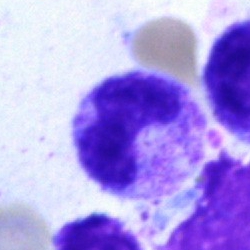Specimen: bone marrow aspirate smear.
Morphological class: band-form neutrophil.